Bone marrow aspirate smear: 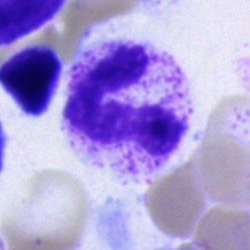 Q: What type of cell is this?
A: Polymorphonuclear neutrophil.